Bone marrow smear
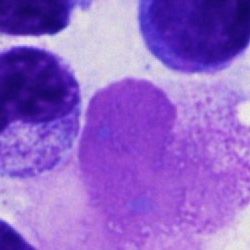

Specimen: bone marrow smear.
Cell: artifact.